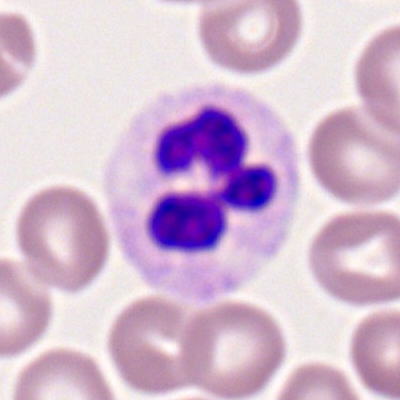
{"cell_type": "segmented neutrophil", "lineage": "myeloid"}